Bone marrow smear · May-Grünwald-Giemsa/Pappenheim stain · cell of interest centered in the field:
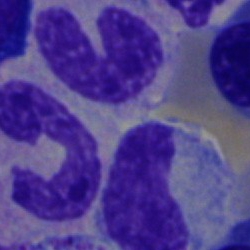 The cell is neutrophil (band).